250×250 px · bone marrow aspirate smear · 40× objective, oil immersion.
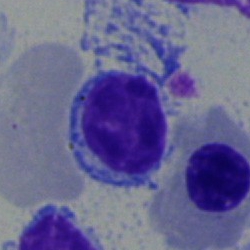

Cell at the center identified as a lymphocyte.